Bone marrow aspirate smear · May-Grünwald-Giemsa/Pappenheim stain · field centered on one cell: 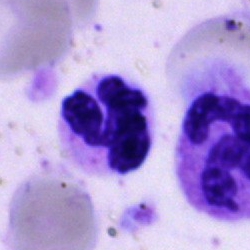

Specimen: bone marrow aspirate smear.
Cell type: neutrophil (segmented).
Lineage: myeloid.